Bone marrow smear · 40× objective, oil immersion
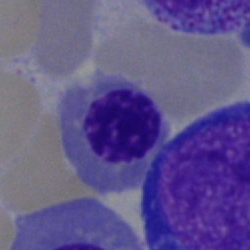
The morphological class is nucleated red cell.